Bone marrow aspirate smear.
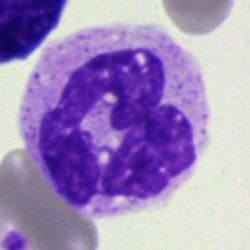
The cell shown is a neutrophil (segmented).